Bone marrow aspirate smear.
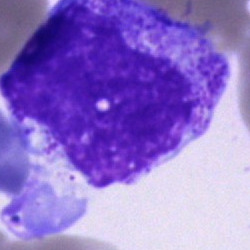
Progranulocyte.